Bone marrow smear.
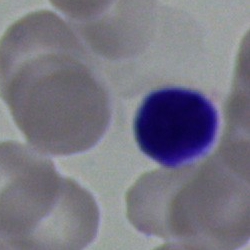

A lymphocyte.